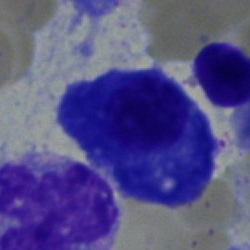
Specimen: bone marrow aspirate smear.
Cell: plasmacyte.
Lineage: lymphoid.